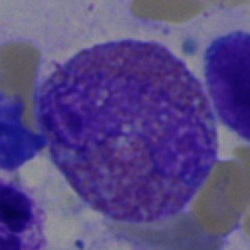 {"cell_type": "eosinophilic granulocyte", "lineage": "myeloid"}